Bone marrow smear — 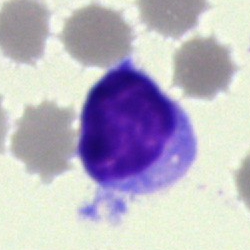
Morphology consistent with a lymphocyte.